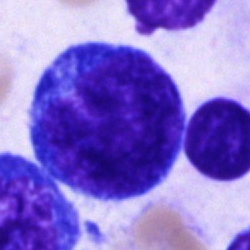Morphological class — blast.